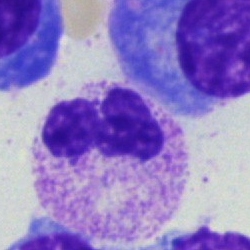

Specimen: bone marrow smear.
Cell type: neutrophil (segmented).